Bone marrow aspirate smear — 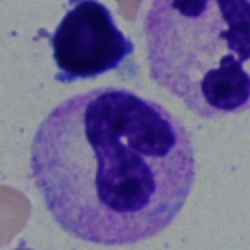

This is a band-form neutrophil.